Pappenheim-stained. Bone marrow smear.
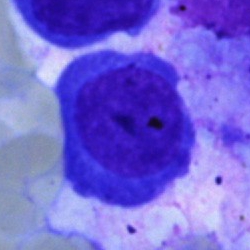 Classification — plasmacyte.